250×250 px · bone marrow aspirate smear.
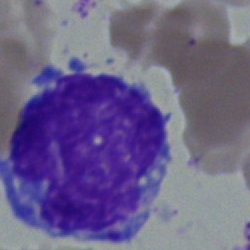

Impression → blast.